Bone marrow smear.
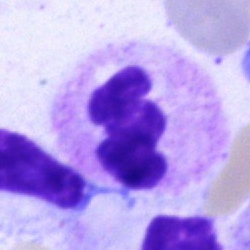Q: What is shown here?
A: It is a segmented neutrophil.